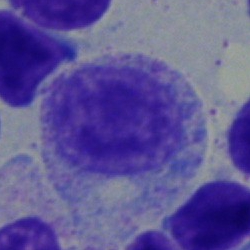{"cell_type": "myelocyte", "lineage": "myeloid"}